Bone marrow aspirate smear. Image size 250×250 — 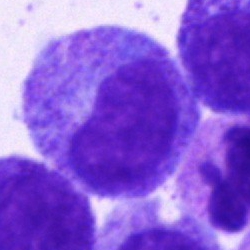

Morphology consistent with a progranulocyte.